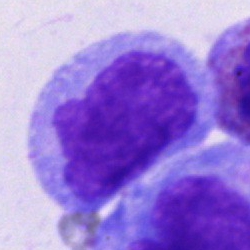

Specimen: bone marrow aspirate smear.
Classification: blast cell.